Peripheral blood film.
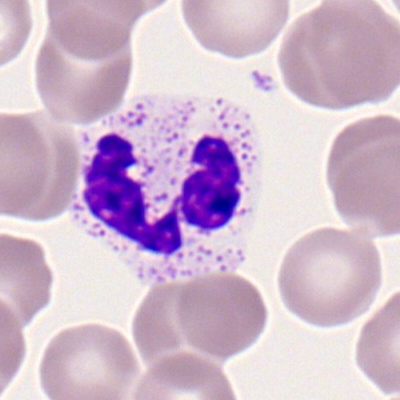 The morphological class is segmented neutrophil.